Bone marrow aspirate smear; 40× objective, oil immersion
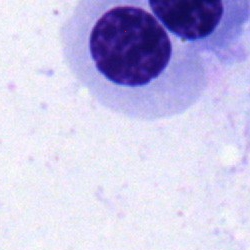

Q: What is the morphological classification of this cell?
A: Erythroblast.